Pappenheim-stained · image size 250×250 · bone marrow aspirate smear
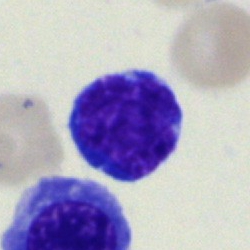Q: Which cell type is shown here?
A: It is a lymphocyte.